Bone marrow aspirate smear · cell of interest centered in the field:
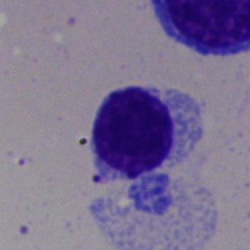

The cell shown is a lymphocyte.